Bone marrow aspirate smear:
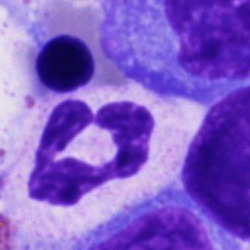

Q: What is shown here?
A: This is a neutrophil (segmented).